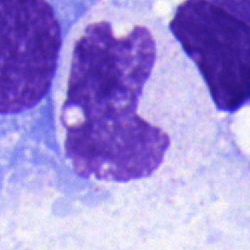{"cell_type": "band-form neutrophil", "lineage": "myeloid"}